Bone marrow aspirate smear; cropped around one cell
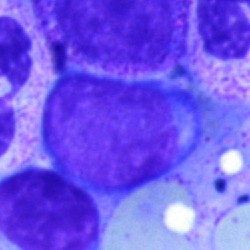 This is a lymphocyte.